Bone marrow aspirate smear: 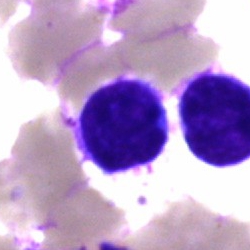
This is a lymphocyte.